Romanowsky-stained. Peripheral blood film — 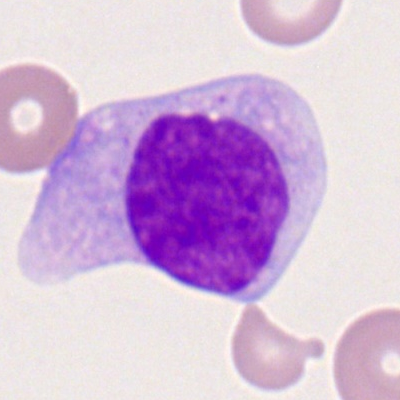Specimen: peripheral blood film.
Morphological class: monocyte.
Lineage: myeloid.